Bone marrow smear
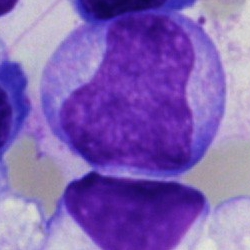
Q: Which cell type is shown here?
A: This is a monocyte.